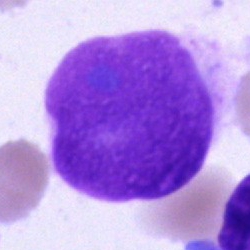 Classification = artefact.